Bone marrow aspirate smear:
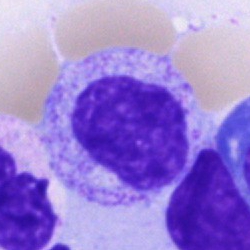 Cell — myelocyte.